Bone marrow aspirate smear:
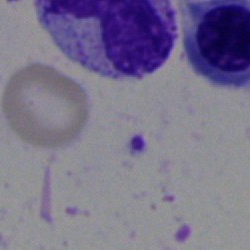
Specimen: bone marrow smear.
Classification: unidentifiable cell.